Bone marrow smear.
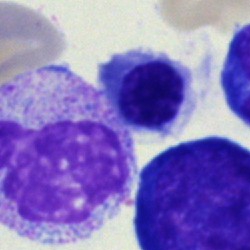Impression — nucleated red cell.